Single-cell crop · brightfield microscopy, 40× oil immersion · bone marrow aspirate smear: 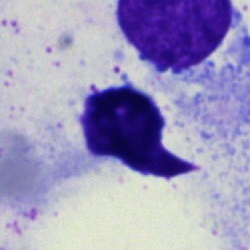{"cell_type": "lymphocyte", "lineage": "lymphoid"}